Bone marrow smear. Cell of interest centered in the field:
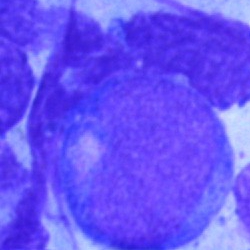
Morphology consistent with a blast cell.